Bone marrow aspirate smear. 250×250 px. Cell of interest centered in the field — 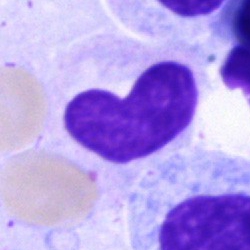
Q: Identify the cell.
A: A metamyelocyte.